Bone marrow aspirate smear; 250 by 250 pixels; 40× objective, oil immersion — 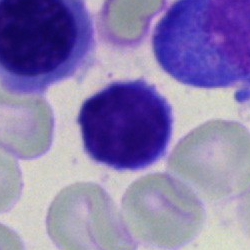This is a lymphocyte.